Bone marrow aspirate smear:
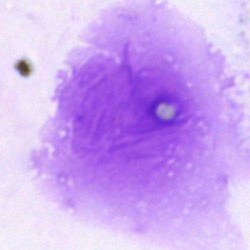

{"cell_type": "artefact"}